Peripheral blood smear — 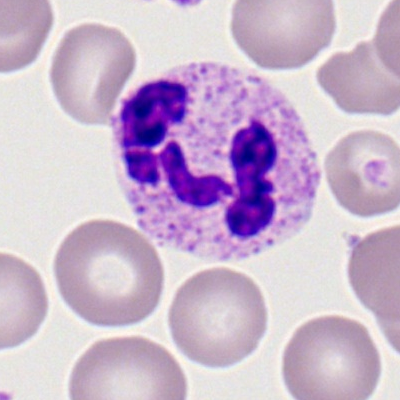
Classification = segmented neutrophil.